Bone marrow aspirate smear: 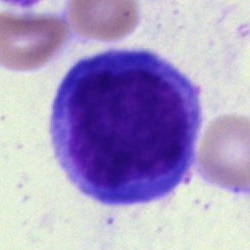
Q: What is the morphological classification of this cell?
A: This is a lymphocyte.